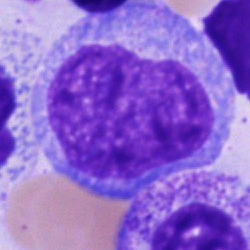
Morphological class: promyelocyte.